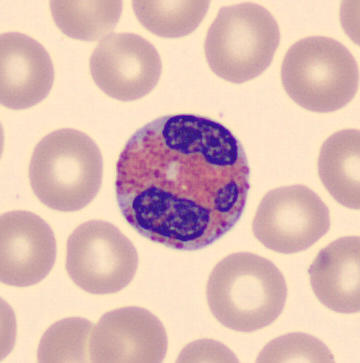Identified as an eosinophil.